Bone marrow smear.
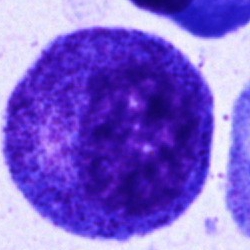{"cell_type": "progranulocyte"}